Peripheral blood smear. 400×400. M8 digital microscope (Precipoint), 100× oil immersion:
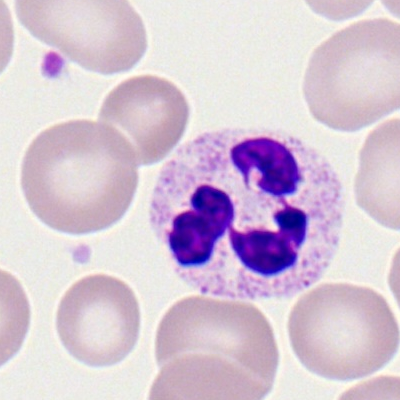Polymorphonuclear neutrophil.